Bone marrow smear.
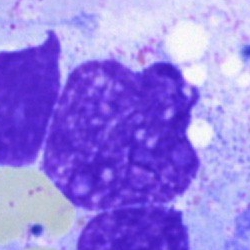

An artifact.